Pappenheim-stained. Bone marrow aspirate smear
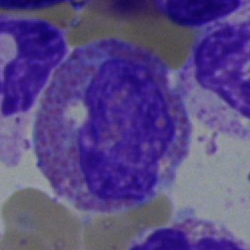
Specimen: bone marrow smear.
Morphological class: eosinophil.